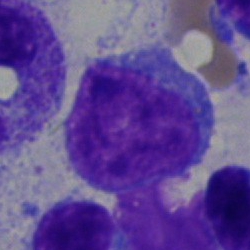

Classification = blast cell.